Cropped around one cell. Bone marrow aspirate smear — 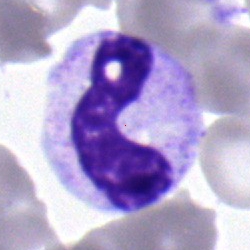
Q: What is the morphological classification of this cell?
A: This is a band-form neutrophil.